Bone marrow aspirate smear · 250 by 250 pixels.
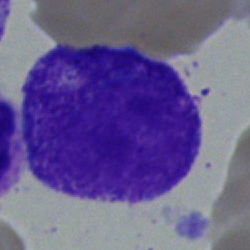

{"cell_type": "promyelocyte", "lineage": "myeloid"}